Cropped around one cell; bone marrow aspirate smear
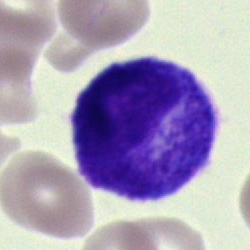
Cell — metamyelocyte.